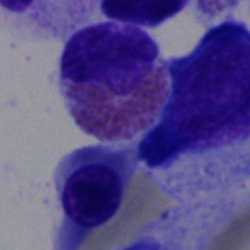
Specimen: bone marrow aspirate smear.
Morphological class: eosinophilic granulocyte.
Lineage: myeloid.